Bone marrow smear:
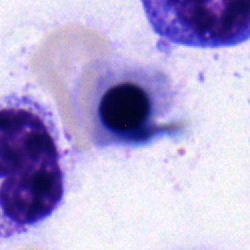Morphology consistent with an erythroblast.